Bone marrow aspirate smear; cropped around one cell:
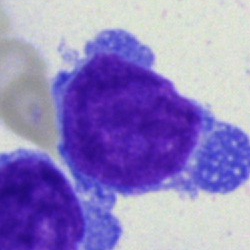

Classification = blast.